Bone marrow aspirate smear. 250 by 250 pixels
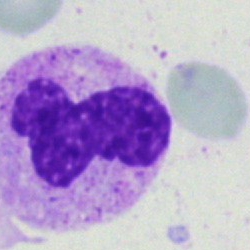
Cell at the center identified as a polymorphonuclear neutrophil.